Bone marrow aspirate smear. 40× oil immersion. Cropped around one cell: 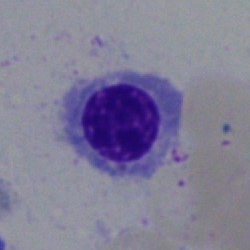
Morphology — erythroblast.